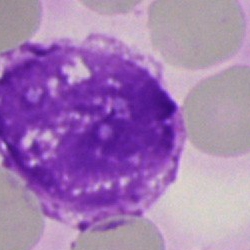

An artefact.